Peripheral blood film:
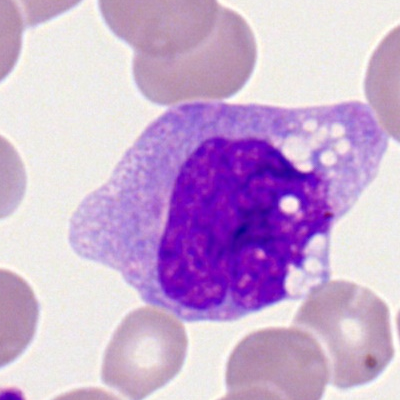 Specimen: peripheral blood smear.
Cell: monocyte.